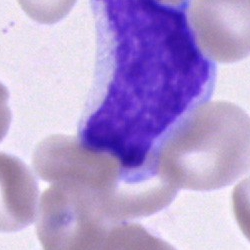 This is an unidentifiable cell.